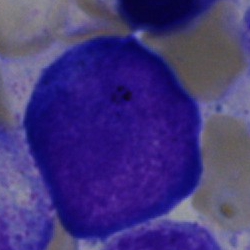Bone marrow aspirate smear, cell at the center — pronormoblast.